Bone marrow smear.
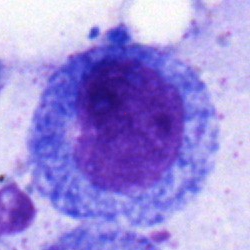
The cell is progranulocyte.